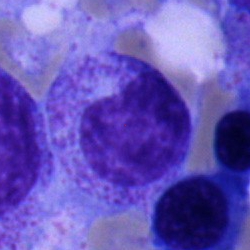 Cell type = myelocyte.